Bone marrow smear. Cell of interest centered in the field. 250×250
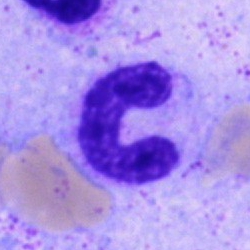
The cell is neutrophil (band).